250×250 px; bone marrow aspirate smear.
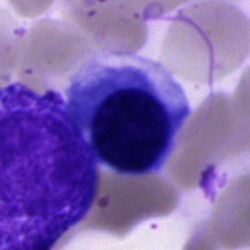

Q: What cell is this?
A: Normoblast.